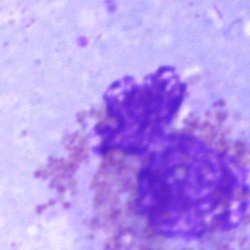Specimen: bone marrow smear.
Cell type: eosinophil.